Peripheral blood film: 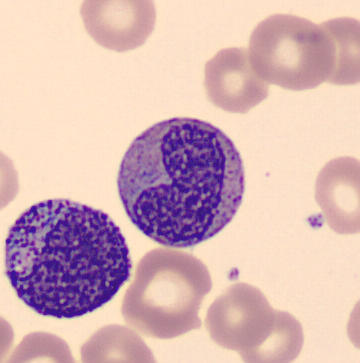

This is a metamyelocyte.